Bone marrow smear — 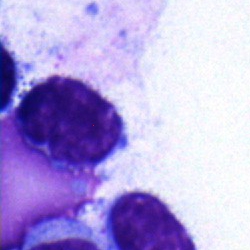Morphological class — lymphocyte.